Peripheral blood smear · 360×363 px
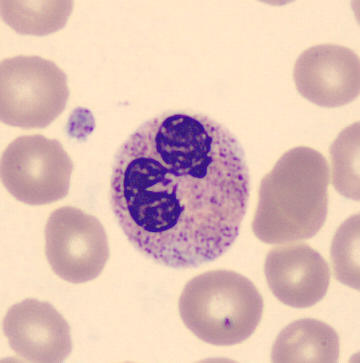

Classification = segmented neutrophil.